Bone marrow aspirate smear. May-Grünwald-Giemsa stain.
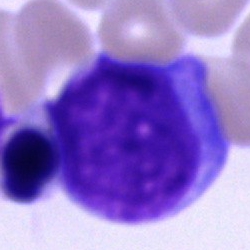
Cell type: blast cell.